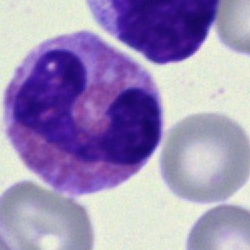

Morphology → eosinophilic granulocyte.